Bone marrow aspirate smear. Brightfield, 40× oil-immersion objective — 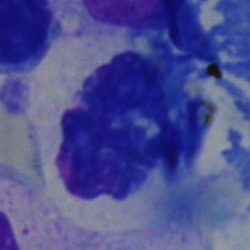
{"cell_type": "artifact"}